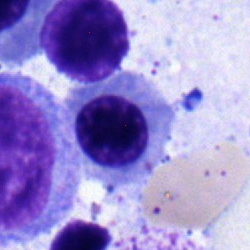
Bone marrow smear showing a normoblast.